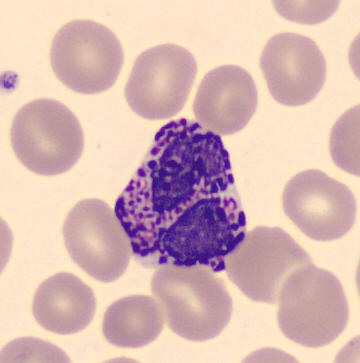

Peripheral blood smear.

A basophilic granulocyte.